Bone marrow smear
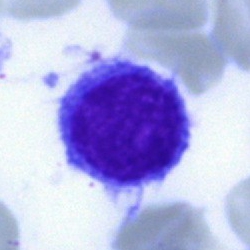

Classification = lymphocyte.